Bone marrow smear.
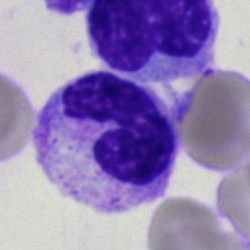

A band-form neutrophil.